Bone marrow aspirate smear
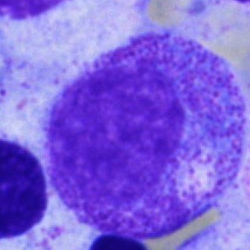
{"cell_type": "progranulocyte"}